Bone marrow aspirate smear · MGG-stained:
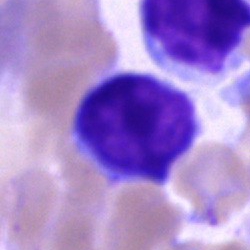Impression → lymphocyte.